Bone marrow aspirate smear · May-Grünwald-Giemsa stain — 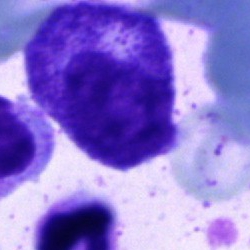 Q: What type of cell is this?
A: It is a promyelocyte.